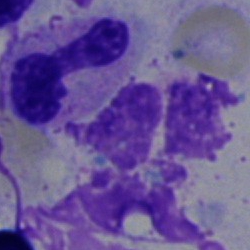
Classification — neutrophil (segmented).